Bone marrow aspirate smear; single-cell crop; MGG-stained
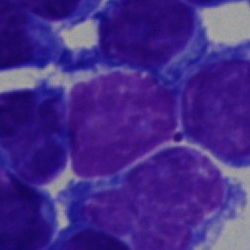
The cell is lymphocyte.